Pappenheim-stained; bone marrow smear.
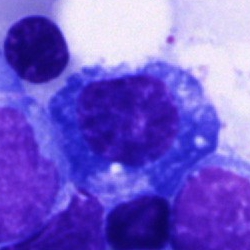{"cell_type": "plasmacyte"}